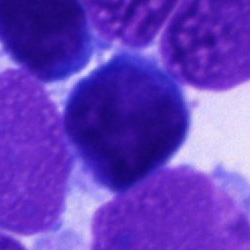 Showing an unidentifiable cell.